Brightfield, 40× oil-immersion objective; bone marrow smear — 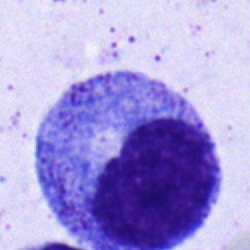Specimen: bone marrow aspirate smear.
Cell: progranulocyte.
Lineage: myeloid.